Bone marrow aspirate smear: 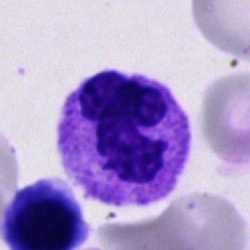

Cell — segmented neutrophil.